Bone marrow smear; 40× oil immersion.
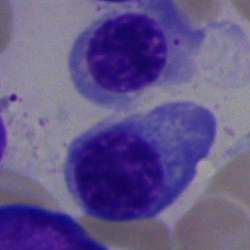
Showing a nucleated red blood cell.